Bone marrow smear: 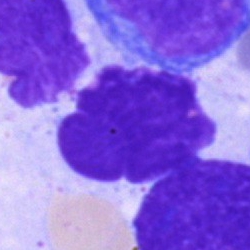
Q: What is shown here?
A: This is an artifact.